Bone marrow aspirate smear — 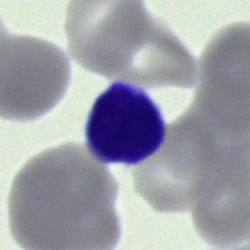 Morphology consistent with a lymphocyte.